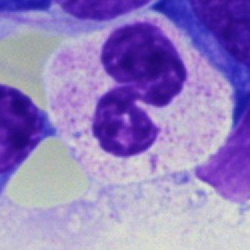Specimen: bone marrow aspirate smear.
Cell: polymorphonuclear neutrophil.
Lineage: myeloid.